Bone marrow aspirate smear; cell of interest centered in the field
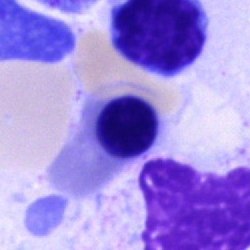
The cell is erythroblast.